Cropped around one cell · bone marrow aspirate smear
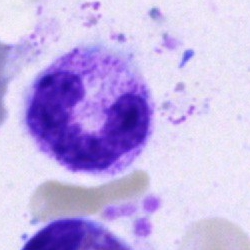
Q: Which cell type is shown here?
A: Neutrophil (band).